Peripheral blood smear; Romanowsky-type stain
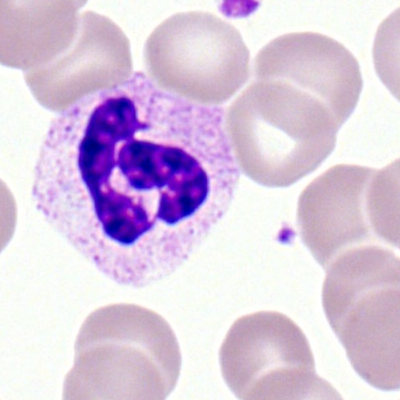Cell at the center identified as a neutrophil (segmented).